Brightfield microscopy, 40× oil immersion. Bone marrow aspirate smear.
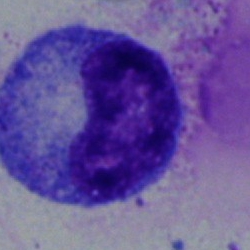Cell: metamyelocyte.